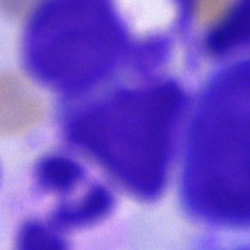
An artifact on a bone marrow smear.